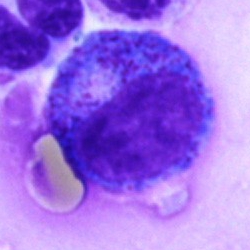
Impression → progranulocyte.